Peripheral blood film · Romanowsky stain · 400×400 — 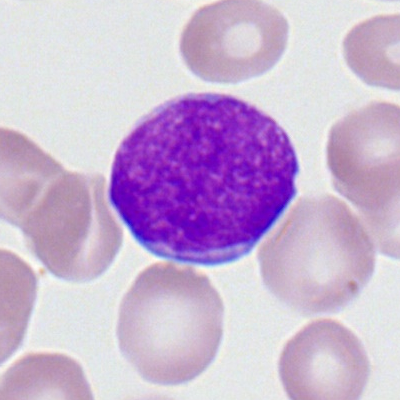
Showing a myeloblast.